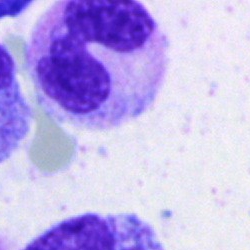Q: Which cell type is shown here?
A: This is a polymorphonuclear neutrophil.